Bone marrow smear: 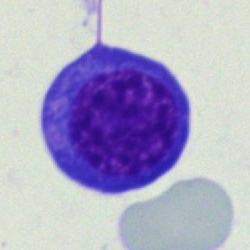Q: What cell is this?
A: It is a normoblast.